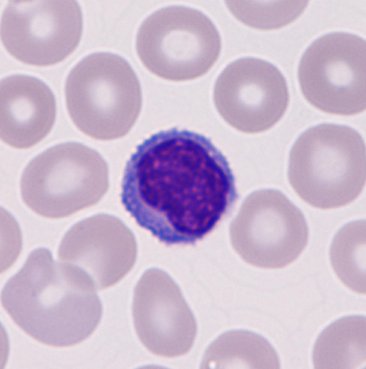

Specimen: peripheral blood film.
Morphological class: lymphocyte.
May Grünwald-Giemsa stain.